Bone marrow aspirate smear:
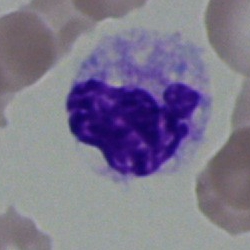
A monocyte.